Bone marrow aspirate smear:
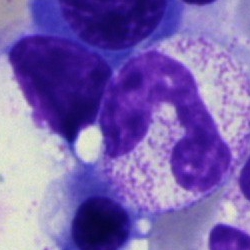This is a segmented neutrophil.